100× oil immersion · 400 by 400 pixels · peripheral blood smear
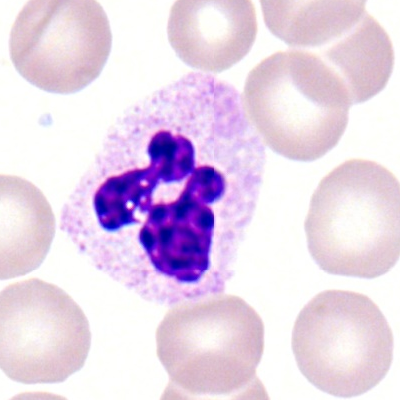
The cell type is polymorphonuclear neutrophil.